Bone marrow smear
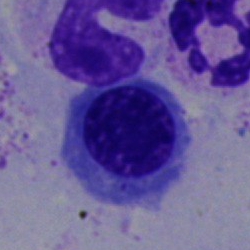

Morphology → erythroblast.